Cell of interest centered in the field; bone marrow smear
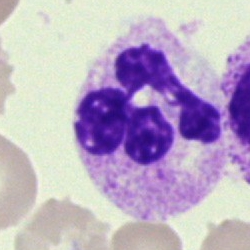 A neutrophil (segmented).